Bone marrow smear: 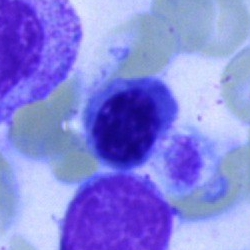 Q: What is shown here?
A: This is a nucleated red blood cell.